Bone marrow aspirate smear:
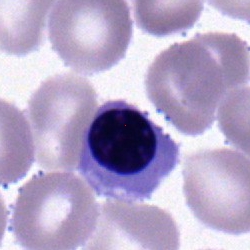 Cell — normoblast.